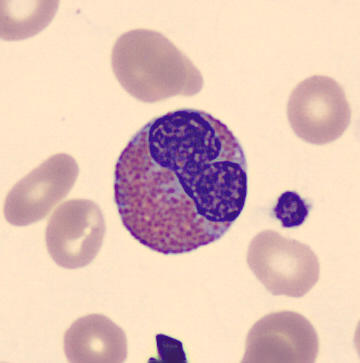
Specimen: peripheral blood film.
Cell type: eosinophilic granulocyte.
Lineage: myeloid.